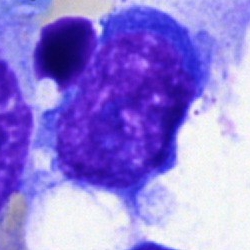

Morphology → blast cell.